Bone marrow aspirate smear:
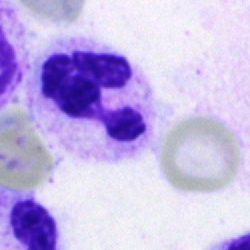 Segmented neutrophil.